MGG-stained. Single-cell crop. Bone marrow smear
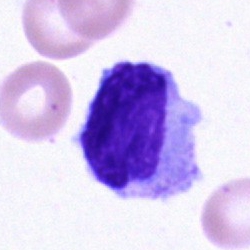Cell at the center identified as a lymphocyte.